Bone marrow aspirate smear · 40× oil immersion
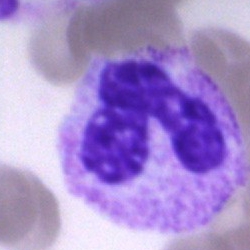 Morphology consistent with a neutrophil (segmented).